Cell of interest centered in the field. Bone marrow aspirate smear:
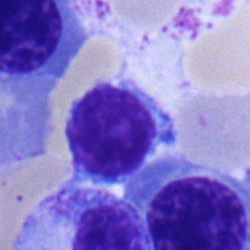
Showing a lymphocyte.